Bone marrow aspirate smear. Cropped around one cell.
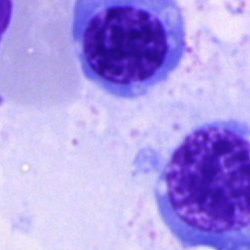
Showing a normoblast.